Bone marrow aspirate smear — 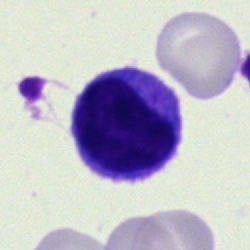
Impression → lymphocyte.